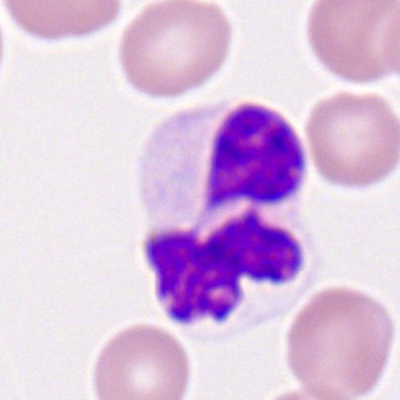
A neutrophil (segmented).